Cropped around one cell · bone marrow aspirate smear · May-Grünwald-Giemsa/Pappenheim stain:
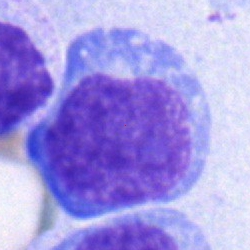{"cell_type": "blast"}